Brightfield, 40× oil-immersion objective. Bone marrow smear. Cell of interest centered in the field: 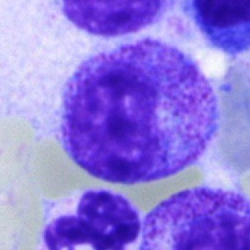Q: What cell is this?
A: A myelocyte.